Bone marrow smear
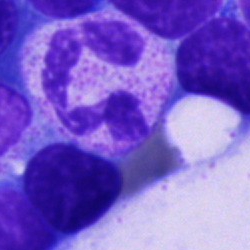
Q: What is the morphological classification of this cell?
A: A neutrophil (segmented).